Bone marrow smear: 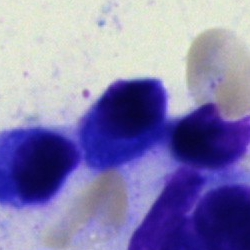 Morphology consistent with a plasma cell.